Bone marrow smear; cropped around one cell: 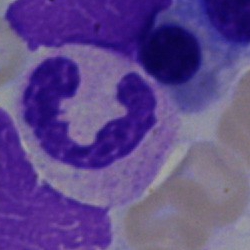 The morphological class is segmented neutrophil.